Bone marrow smear · brightfield microscopy, 40× oil immersion · 250 by 250 pixels.
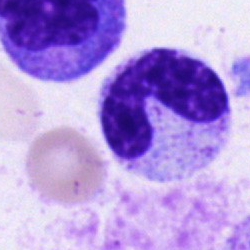Impression — band neutrophil.